Bone marrow smear — 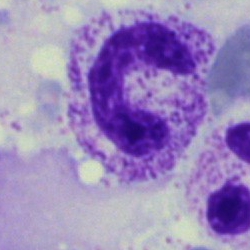 The cell type is neutrophil (band).